Single-cell crop; bone marrow aspirate smear:
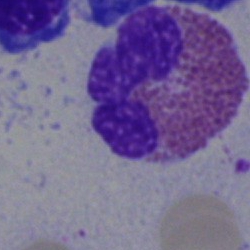

The morphological class is eosinophil.